250×250 px. Bone marrow smear. 40× objective, oil immersion
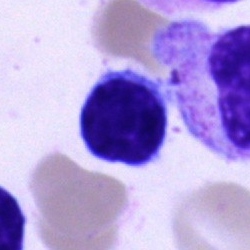Q: Identify the cell.
A: Lymphocyte.